Bone marrow aspirate smear
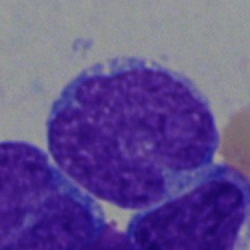
Q: What is shown here?
A: It is a blast cell.